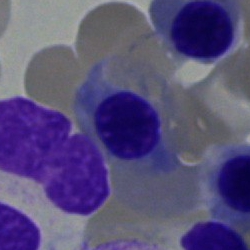 Q: What cell is this?
A: This is a nucleated red blood cell.